Bone marrow aspirate smear.
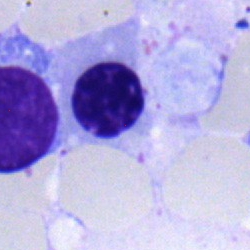

Impression → nucleated red blood cell.